Image size 250×250. Bone marrow aspirate smear. 40× oil immersion — 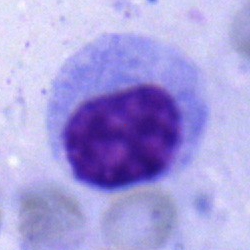
Q: Identify the cell.
A: Myelocyte.